Bone marrow aspirate smear; single-cell crop.
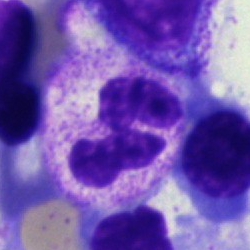Cell — polymorphonuclear neutrophil.